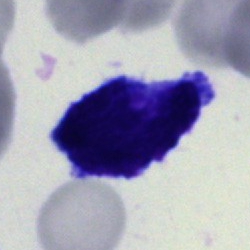Q: What type of cell is this?
A: This is a blast cell.